Bone marrow smear.
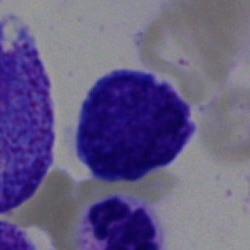

A lymphocyte.